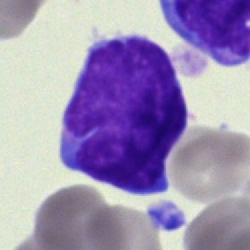Cell at the center identified as a blast.